Bone marrow smear — 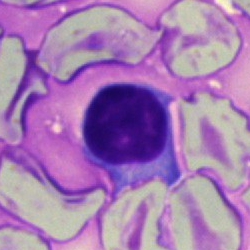 The cell shown is a lymphocyte.